Bone marrow aspirate smear: 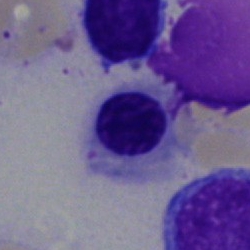Q: What cell is this?
A: It is a normoblast.